Bone marrow aspirate smear
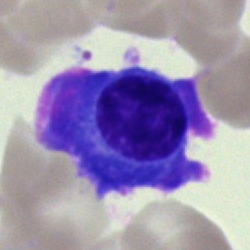 Impression → plasma cell.